CellaVision DM96 digital cell image · peripheral blood film.
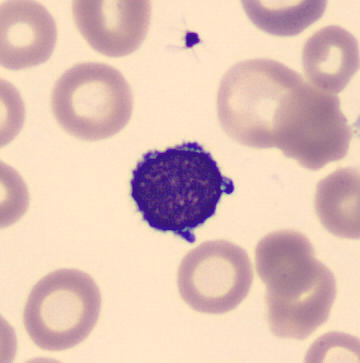The classification is lymphocyte.